Cell of interest centered in the field. Bone marrow aspirate smear: 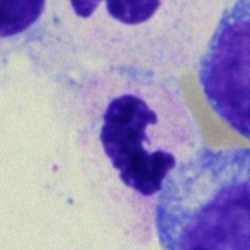 Specimen: bone marrow aspirate smear.
Cell: neutrophil (segmented).
Lineage: myeloid.